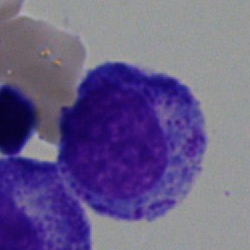 A promyelocyte on a bone marrow smear.